Bone marrow smear.
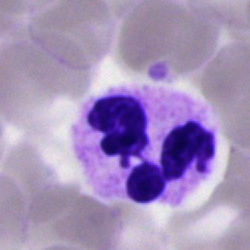

Morphological class — segmented neutrophil.